Bone marrow aspirate smear.
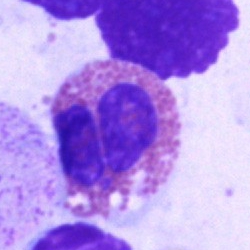

Eosinophil.